May-Grünwald-Giemsa/Pappenheim stain · 40× oil immersion · bone marrow aspirate smear
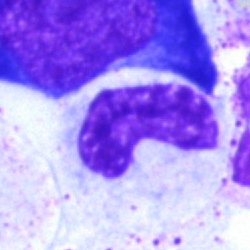 Band neutrophil.